Bone marrow aspirate smear. Single-cell crop: 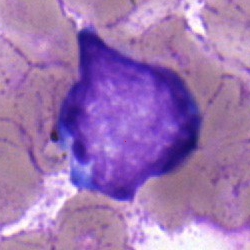

Morphology — lymphocyte.